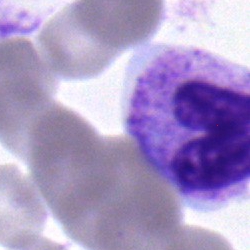 Stab cell.